Brightfield, 40× oil-immersion objective; bone marrow aspirate smear: 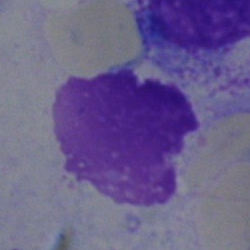Artifact.